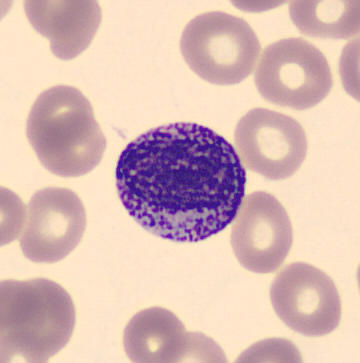Image: Peripheral blood film.

The cell shown is a myelocyte.